Bone marrow smear:
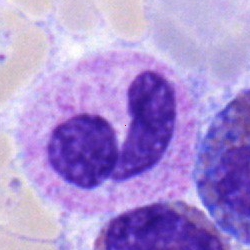
The classification is neutrophil (segmented).